Cropped around one cell; bone marrow aspirate smear — 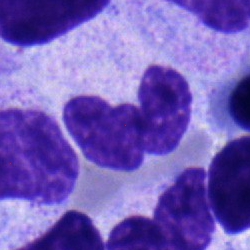

This is a band neutrophil.